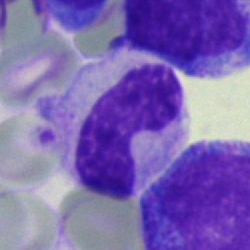

A neutrophil (band) on a bone marrow smear.